Peripheral blood film
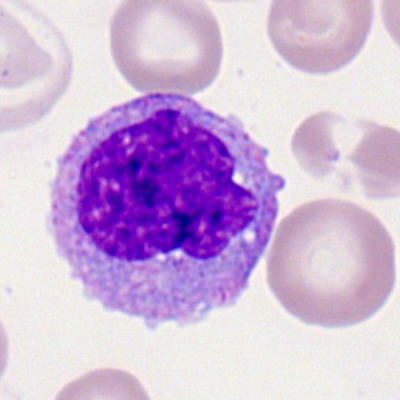
Q: What is the morphological classification of this cell?
A: It is a monocyte.